Bone marrow smear.
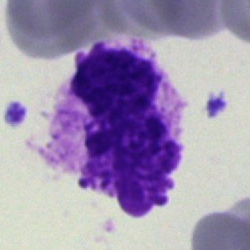
The cell shown is an artifact.